Bone marrow aspirate smear:
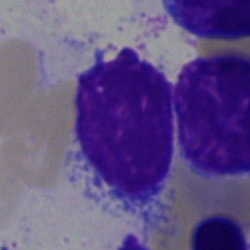 Specimen: bone marrow aspirate smear.
Cell type: artifact.